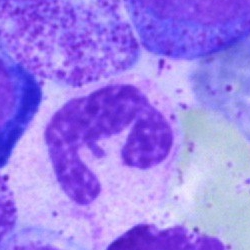Morphology consistent with a polymorphonuclear neutrophil.